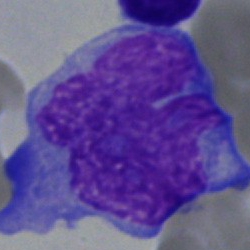

A blast cell on a bone marrow smear.